Bone marrow aspirate smear. May-Grünwald-Giemsa stain.
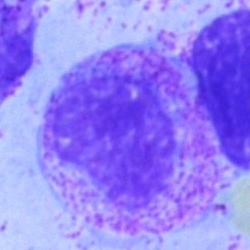

Morphology → metamyelocyte.